Bone marrow smear.
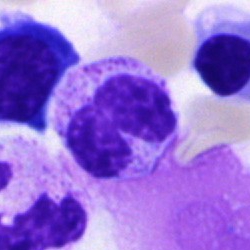
Morphology consistent with a band-form neutrophil.